250×250. Brightfield, 40× oil-immersion objective. Bone marrow aspirate smear:
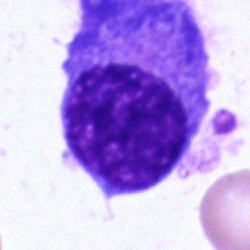
Cell at the center identified as a plasmacyte.